Bone marrow aspirate smear. 40× objective, oil immersion. Field centered on one cell:
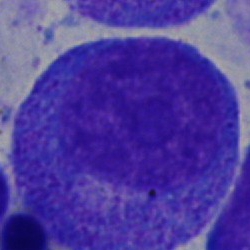
This is a progranulocyte.